Peripheral blood smear: 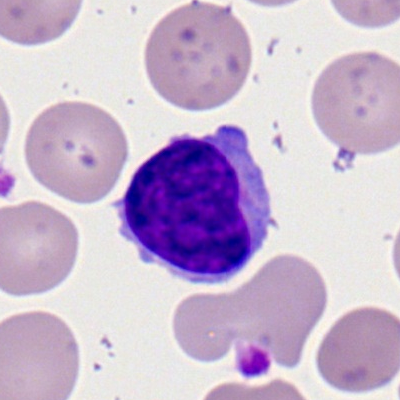 {"cell_type": "lymphocyte"}